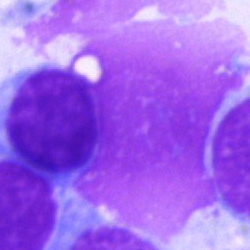 Cell type: artifact.